Cell of interest centered in the field. Bone marrow smear:
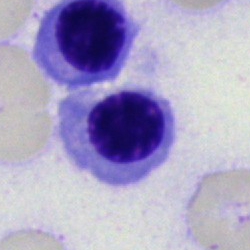Morphology — nucleated red blood cell.